Bone marrow smear:
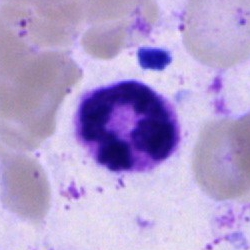
This is a neutrophil (segmented).